Bone marrow smear: 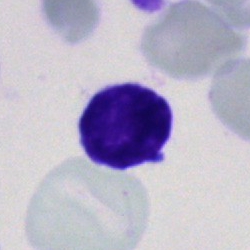Cell at the center identified as a lymphocyte.